Bone marrow aspirate smear:
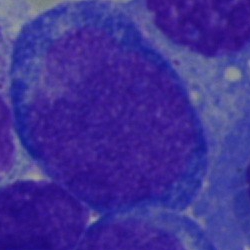

Specimen: bone marrow smear.
Classification: blast.